Bone marrow aspirate smear — 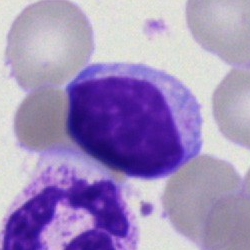
Q: What is the morphological classification of this cell?
A: A lymphocyte.